250×250; bone marrow aspirate smear:
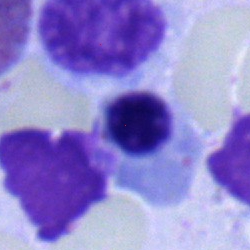Specimen: bone marrow smear.
Morphological class: erythroblast.
Lineage: erythroid.